Bone marrow aspirate smear: 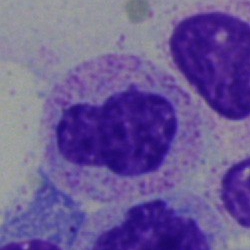 A metamyelocyte.